Bone marrow smear
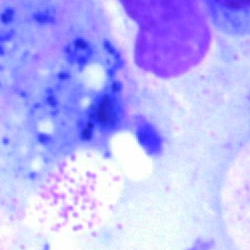 This is an artefact.